40× objective, oil immersion. Bone marrow aspirate smear. Cropped around one cell: 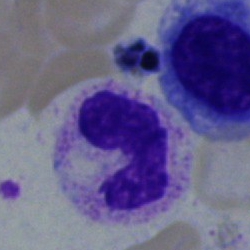
A polymorphonuclear neutrophil.